250×250 px. Bone marrow aspirate smear. May-Grünwald-Giemsa/Pappenheim stain.
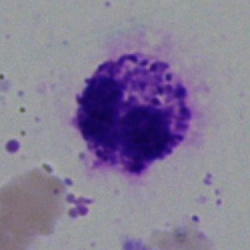

The cell is basophilic granulocyte.